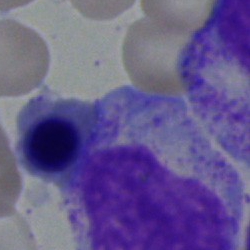

Cell: erythroblast.